Bone marrow smear; May-Grünwald-Giemsa/Pappenheim stain:
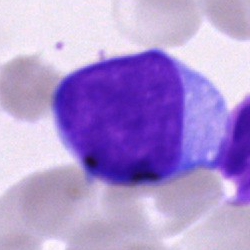 Showing a blast.